250×250 px · Pappenheim-stained · bone marrow smear:
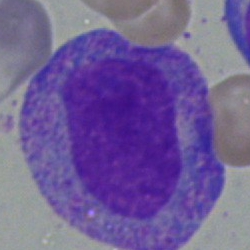

The cell shown is a progranulocyte.